Bone marrow aspirate smear · image size 250×250
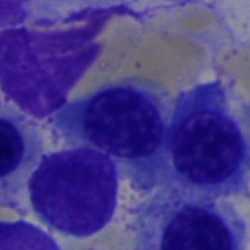
The cell shown is an erythroblast.